40× oil immersion. Cell of interest centered in the field. Bone marrow aspirate smear: 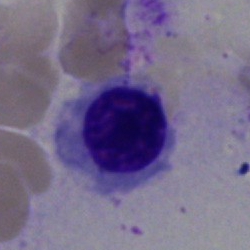

Q: What is the morphological classification of this cell?
A: Nucleated red blood cell.